Cropped around one cell; bone marrow aspirate smear
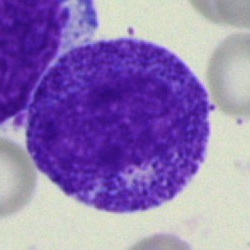

Impression — progranulocyte.